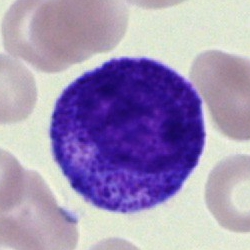 Specimen: bone marrow smear.
Cell type: myelocyte.
Lineage: myeloid.